Cell of interest centered in the field; bone marrow smear; MGG-stained
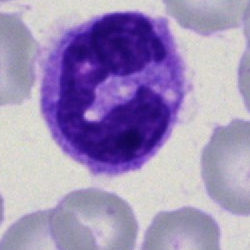
Impression — segmented neutrophil.